Bone marrow aspirate smear; May-Grünwald-Giemsa stain: 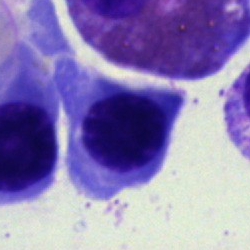
Cell type: normoblast.